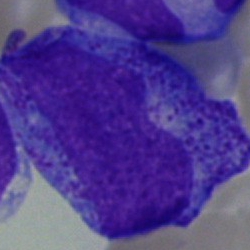The cell type is promyelocyte.